400 by 400 pixels · peripheral blood film:
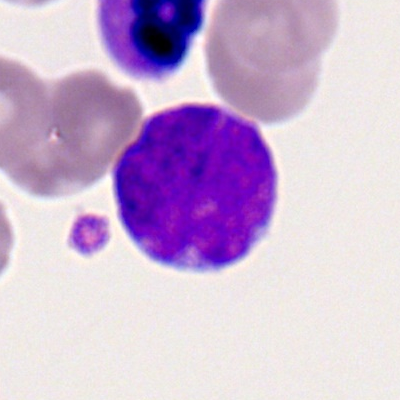

Q: What is shown here?
A: It is a myeloblast.